Bone marrow aspirate smear — 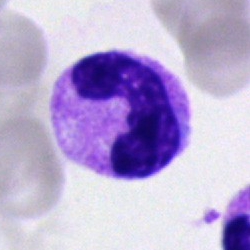 Showing a band-form neutrophil.